Bone marrow smear — 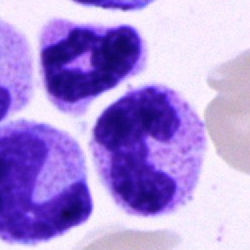

Cell type — polymorphonuclear neutrophil.